Peripheral blood smear — 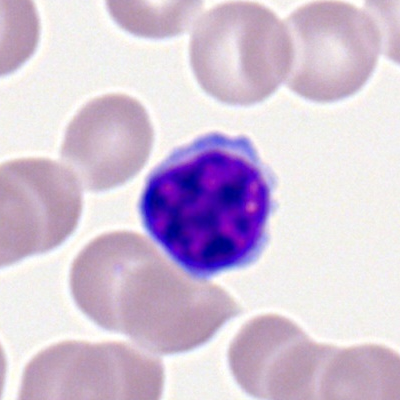{"cell_type": "typical lymphocyte", "lineage": "lymphoid"}